Bone marrow aspirate smear: 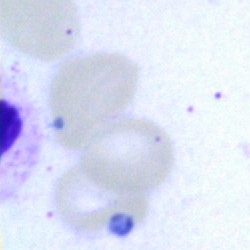

Impression → artefact.